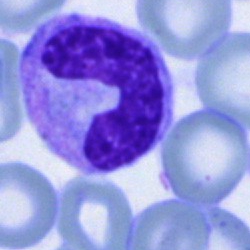

Cell type — neutrophil (band).